Bone marrow smear; May-Grünwald-Giemsa/Pappenheim stain — 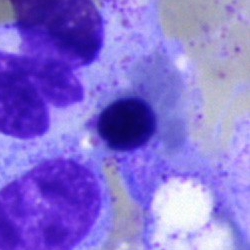An erythroblast.